Peripheral blood film — 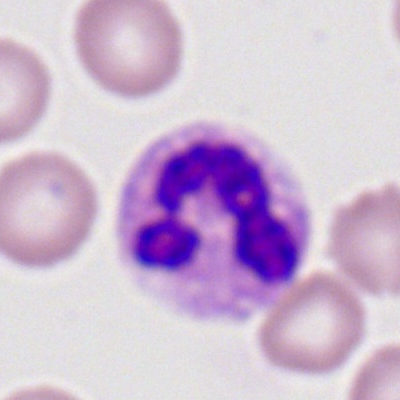
The cell is segmented neutrophil.